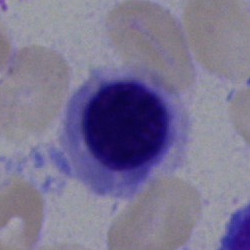 Q: What is shown here?
A: A nucleated red blood cell.